Bone marrow smear:
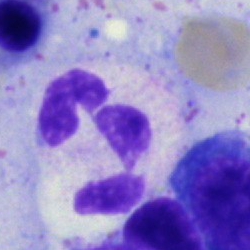

A neutrophil (segmented).